Bone marrow aspirate smear.
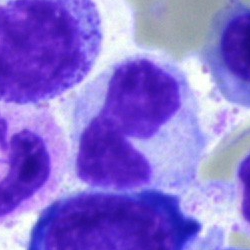

Morphological class: stab cell.